Single-cell crop · bone marrow smear · 40× objective, oil immersion — 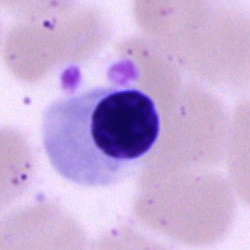
Cell at the center identified as a normoblast.